Bone marrow aspirate smear; cell of interest centered in the field; 40× objective, oil immersion
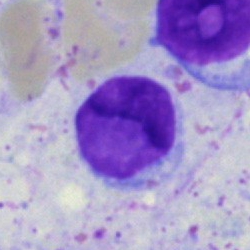

Cell at the center identified as a lymphocyte.